Bone marrow aspirate smear:
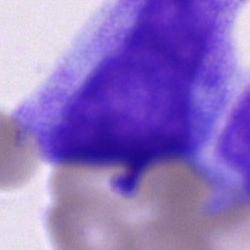
This is an unidentifiable cell.